250×250; bone marrow smear; brightfield microscopy, 40× oil immersion: 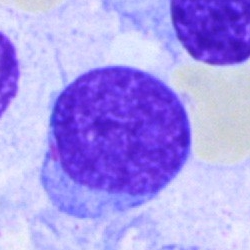 Impression — lymphocyte.